Bone marrow aspirate smear.
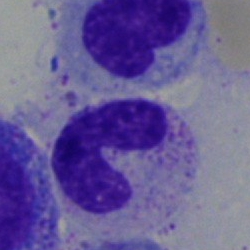Specimen: bone marrow smear.
Cell type: band-form neutrophil.
Lineage: myeloid.